Bone marrow smear.
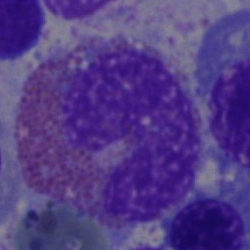 Q: What is shown here?
A: It is an eosinophil.